250 by 250 pixels; bone marrow aspirate smear.
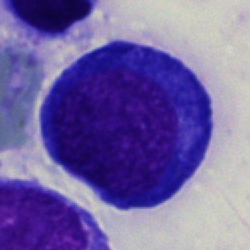
Classification — nucleated red blood cell.